Bone marrow smear. Pappenheim-stained: 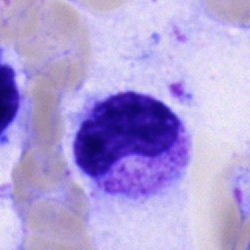 A metamyelocyte.